Cell of interest centered in the field. Bone marrow smear.
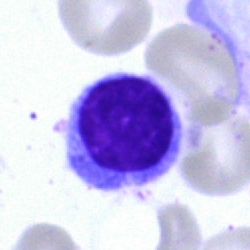
Q: What is shown here?
A: Lymphocyte.